40× objective, oil immersion. Bone marrow smear.
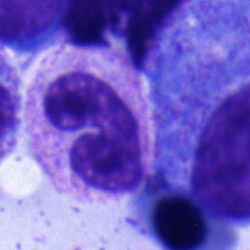Band neutrophil.